Bone marrow smear:
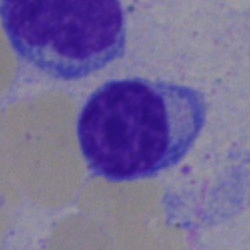
Q: What is shown here?
A: This is a lymphocyte.